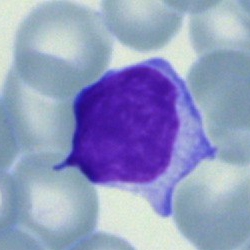

Morphology — lymphocyte.